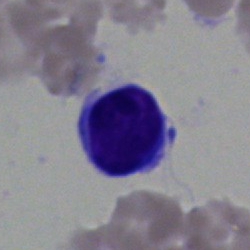
Morphology consistent with a lymphocyte.